Bone marrow smear
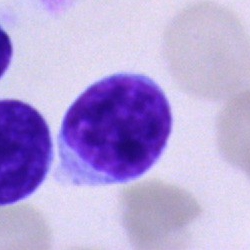
Morphology consistent with a lymphocyte.